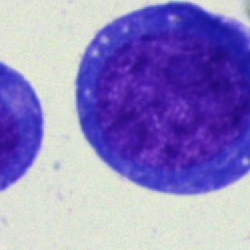
Q: Which cell type is shown here?
A: It is a blast.